Bone marrow smear:
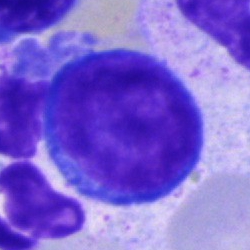

Q: What is shown here?
A: This is a proerythroblast.